100× objective, oil immersion. Peripheral blood smear:
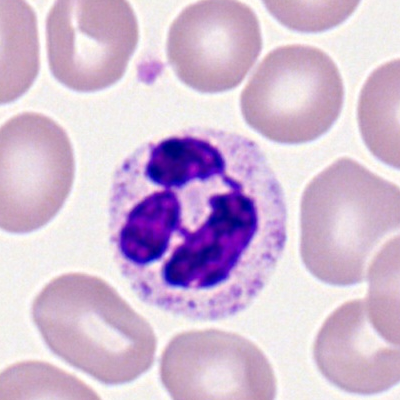
Q: Which cell type is shown here?
A: A neutrophil (segmented).